Bone marrow smear:
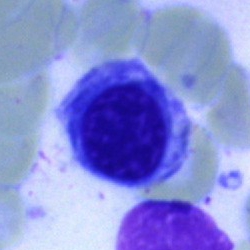

{"cell_type": "nucleated red cell"}